Image size 400×400. 100× oil immersion. Peripheral blood film
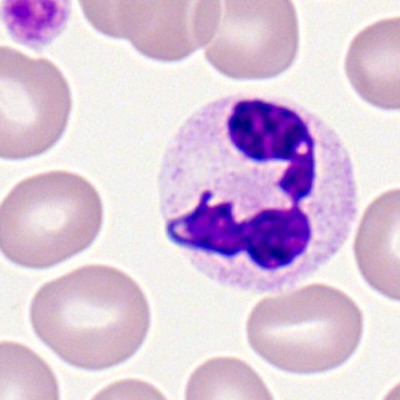 Specimen: peripheral blood film.
Morphological class: polymorphonuclear neutrophil.
Lineage: myeloid.